Bone marrow aspirate smear:
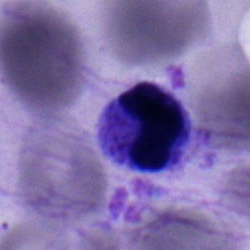

Impression → metamyelocyte.